Bone marrow aspirate smear
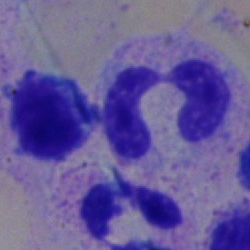 Q: What is the morphological classification of this cell?
A: A polymorphonuclear neutrophil.